Bone marrow aspirate smear; 40× oil immersion; cell of interest centered in the field — 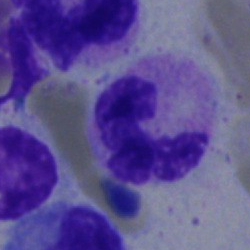Q: What is shown here?
A: A neutrophil (segmented).